40× objective, oil immersion; bone marrow aspirate smear:
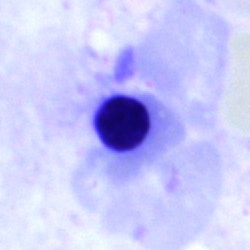

Specimen: bone marrow smear.
Cell type: artifact.